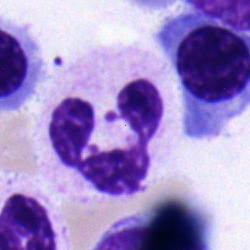Cell: segmented neutrophil.